Bone marrow aspirate smear
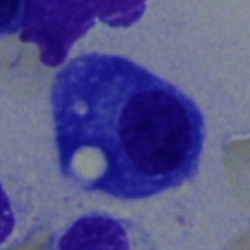 Plasma cell.